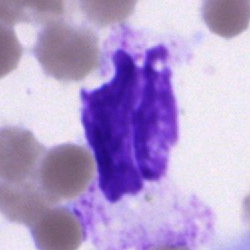 Q: What is shown here?
A: It is an artifact.